Bone marrow smear
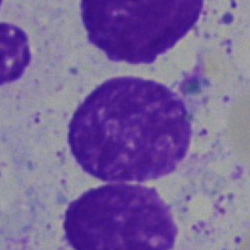

Impression → artefact.